Bone marrow aspirate smear — 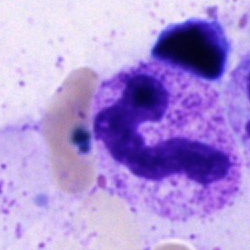The cell type is segmented neutrophil.